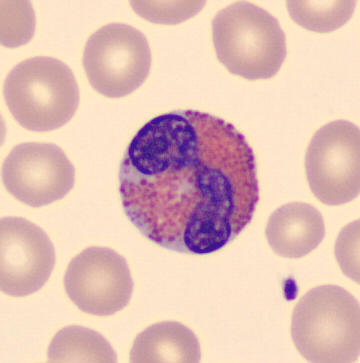
An eosinophil.

Image: Peripheral blood smear. 360 by 363 pixels.